Bone marrow smear.
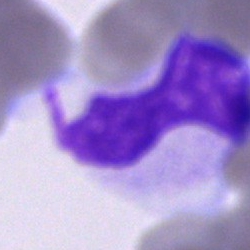

Morphology → unidentifiable cell.